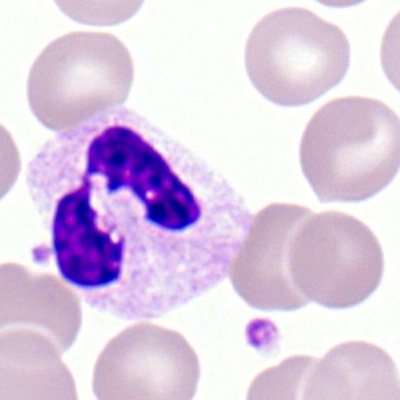
Morphology consistent with a polymorphonuclear neutrophil.